Bone marrow smear — 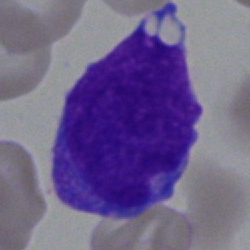
Cell type: blast.